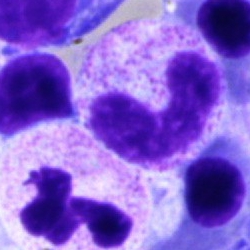
This is a band neutrophil.